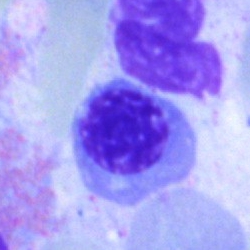 Q: What is shown here?
A: This is a nucleated red cell.